Bone marrow aspirate smear.
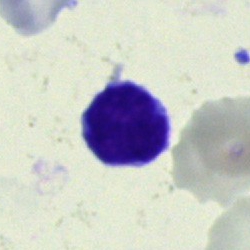
Impression → lymphocyte.